Bone marrow aspirate smear; 40× oil immersion.
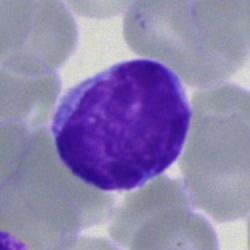Lymphocyte.